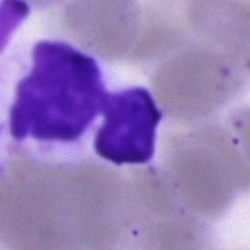
Specimen: bone marrow aspirate smear.
Cell: artifact.